Bone marrow smear · brightfield, 40× oil-immersion objective
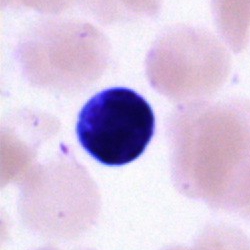 Morphological class: lymphocyte.